MGG-stained. Bone marrow smear:
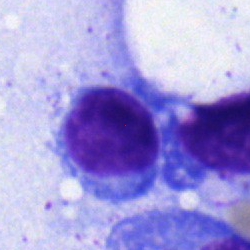

Morphology → lymphocyte.